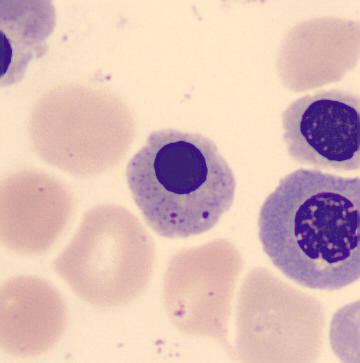 The morphological class is erythroblast.
Acquisition: Peripheral blood smear. 360×363 px.